Single-cell crop; peripheral blood smear.
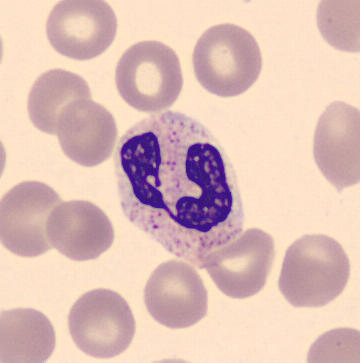

The cell is polymorphonuclear neutrophil.